Bone marrow smear · image size 250×250 — 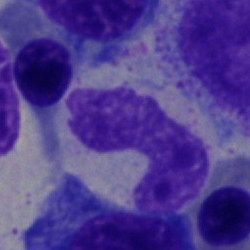
Q: What is the morphological classification of this cell?
A: A band-form neutrophil.